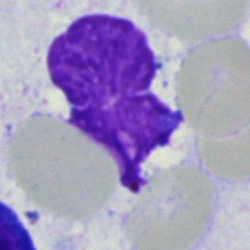

Morphology consistent with an artefact.